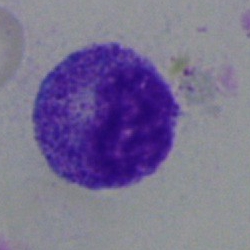Q: What type of cell is this?
A: Myelocyte.